Brightfield microscopy, 40× oil immersion · bone marrow smear
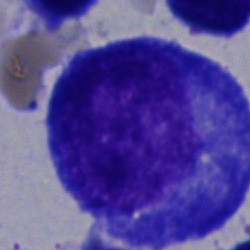 Morphological class: blast.